Bone marrow aspirate smear
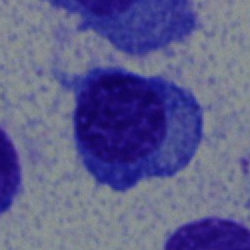Morphology consistent with a plasma cell.